Brightfield, 100× oil-immersion objective; peripheral blood smear; Romanowsky stain — 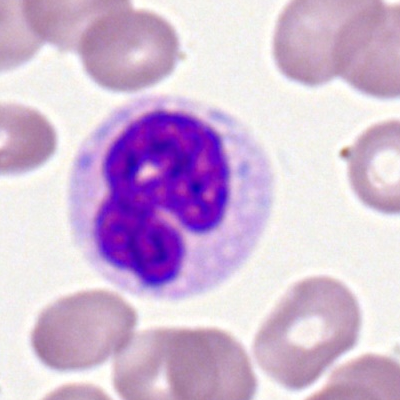
Q: What is the morphological classification of this cell?
A: It is a polymorphonuclear neutrophil.